MGG-stained. Bone marrow aspirate smear. Single-cell crop.
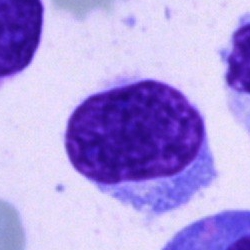

A blast cell.